Bone marrow smear — 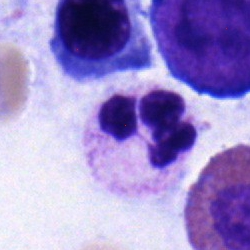 Cell: segmented neutrophil.